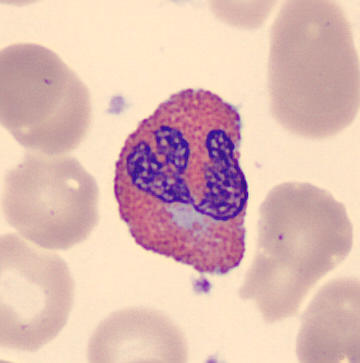

Preparation: Peripheral blood film; 360 by 363 pixels.

The cell shown is an eosinophilic granulocyte.